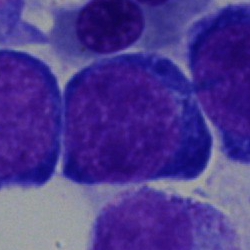

Cell = nucleated red blood cell.